Bone marrow aspirate smear
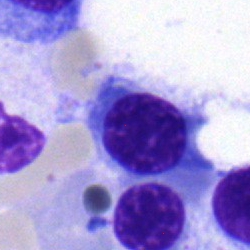 Nucleated red cell.